Bone marrow smear: 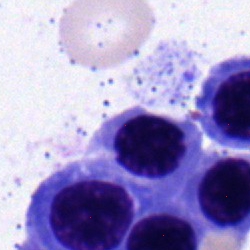An erythroblast.